Bone marrow smear
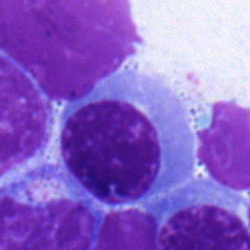Q: What cell is this?
A: An erythroblast.